Peripheral blood film
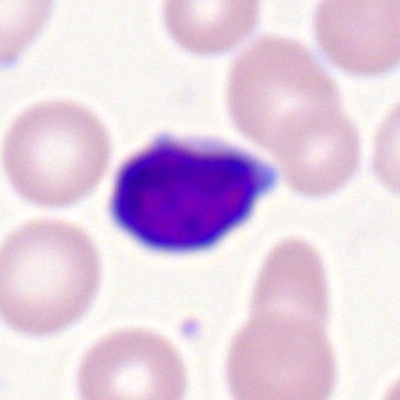
A lymphocyte.